Bone marrow smear:
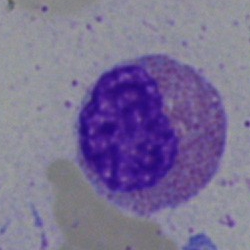The cell shown is an eosinophilic granulocyte.